Bone marrow aspirate smear; Pappenheim-stained
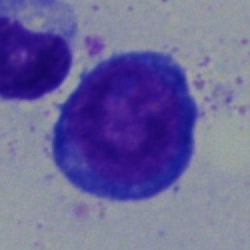Q: What cell is this?
A: It is a pronormoblast.